Bone marrow aspirate smear — 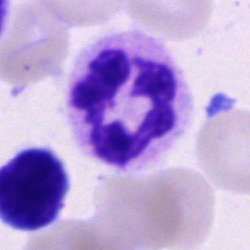Cell: segmented neutrophil.